Bone marrow aspirate smear
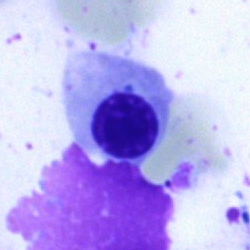Morphological class: erythroblast.